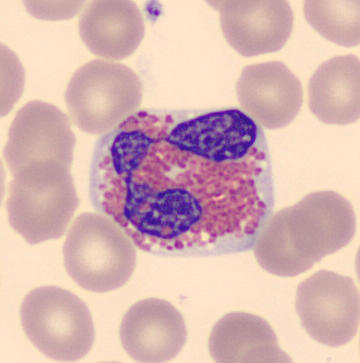 This is an eosinophilic granulocyte.
360×363 · CellaVision DM96 · peripheral blood film.